Bone marrow aspirate smear. 250×250 px:
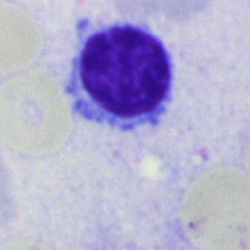 Specimen: bone marrow aspirate smear.
Classification: lymphocyte.
Lineage: lymphoid.